Peripheral blood smear:
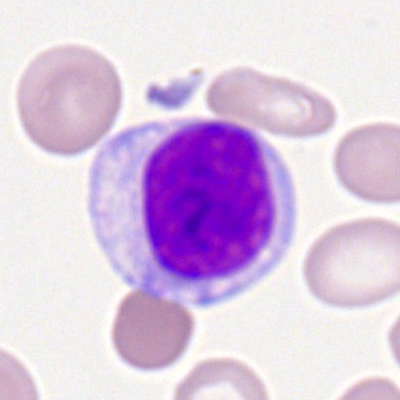
The cell shown is a typical lymphocyte.